Bone marrow aspirate smear — 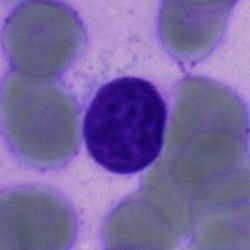

Specimen: bone marrow smear.
Classification: artifact.